Bone marrow aspirate smear. 40× oil immersion — 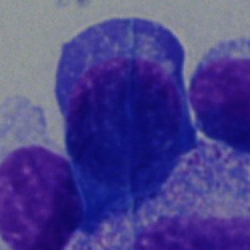
Q: Which cell type is shown here?
A: Proerythroblast.